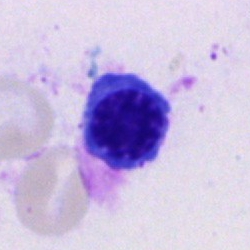Morphology — nucleated red blood cell.